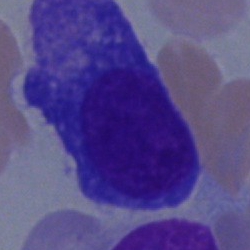
Cell type — plasma cell.